Bone marrow aspirate smear. 40× oil immersion — 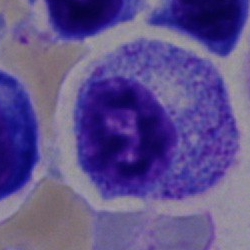Cell type: myelocyte.